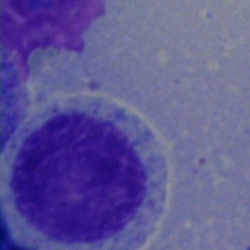Bone marrow aspirate smear, cell at the center — myelocyte.